250 by 250 pixels · cell of interest centered in the field · bone marrow aspirate smear: 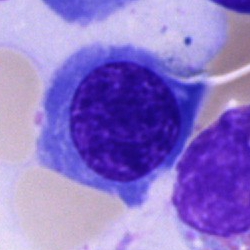
A normoblast.